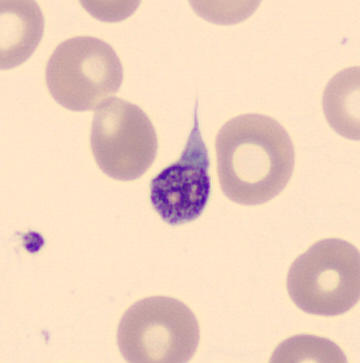

{"cell_type": "platelet (thrombocyte)"}
Image: May-Grünwald-Giemsa-stained. Peripheral blood smear.